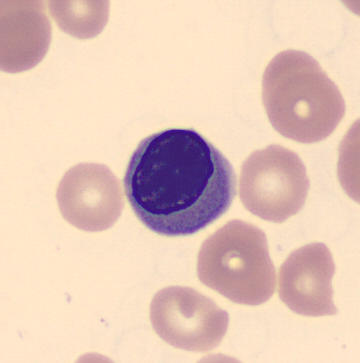 Classification: normoblast.

Acquisition: Cropped around one cell · peripheral blood film · May Grünwald-Giemsa stain.